Bone marrow aspirate smear: 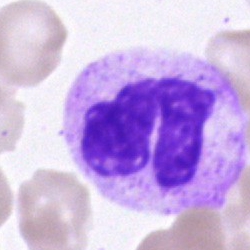 Showing a polymorphonuclear neutrophil.